Bone marrow aspirate smear — 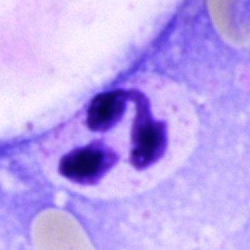
Showing a neutrophil (segmented).